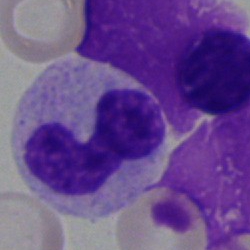

Morphological class — band-form neutrophil.